250×250. Bone marrow aspirate smear:
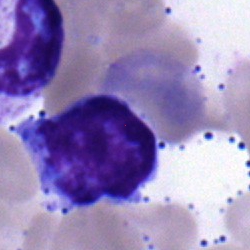 Cell at the center identified as a lymphocyte.